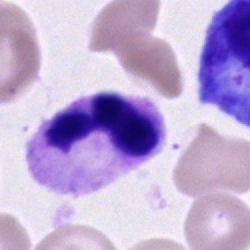
Morphological class = segmented neutrophil.